Bone marrow smear · 250×250 px · single-cell crop
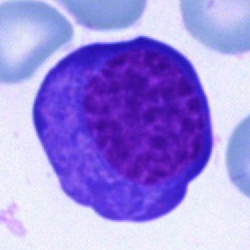

Q: Identify the cell.
A: It is an erythroblast.